Peripheral blood film; Romanowsky-type stain; 100× oil immersion: 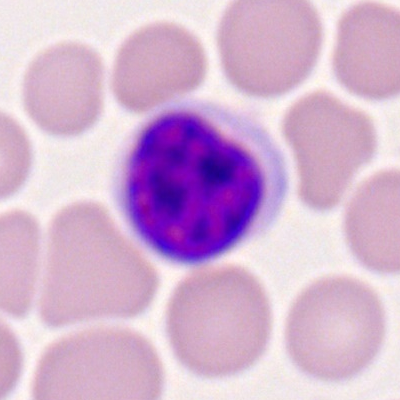
The classification is typical lymphocyte.